Bone marrow smear · single-cell crop — 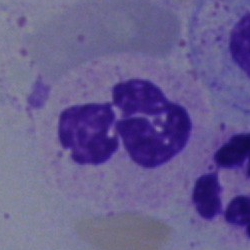
{"cell_type": "polymorphonuclear neutrophil", "lineage": "myeloid"}